Bone marrow aspirate smear: 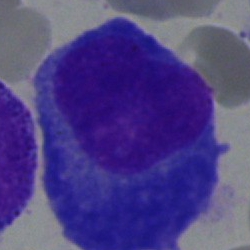 {"cell_type": "plasma cell"}